May-Grünwald-Giemsa/Pappenheim stain; bone marrow aspirate smear.
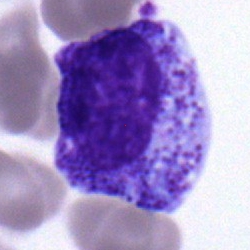
Morphology consistent with a myelocyte.